Bone marrow smear — 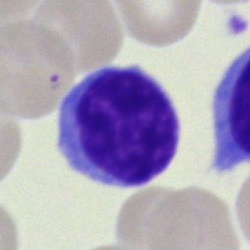Cell = lymphocyte.